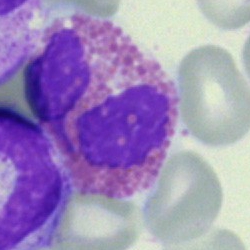 Specimen: bone marrow aspirate smear.
Classification: eosinophilic granulocyte.
Lineage: myeloid.